Bone marrow aspirate smear — 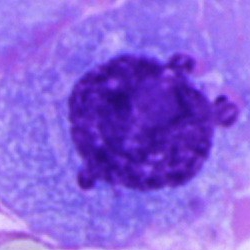Q: What type of cell is this?
A: This is a plasma cell.